Bone marrow aspirate smear.
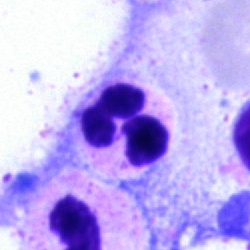
A polymorphonuclear neutrophil.